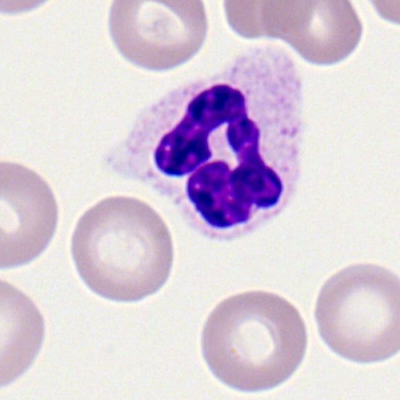 Classification = polymorphonuclear neutrophil.